Bone marrow smear — 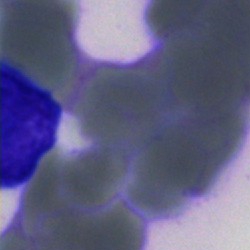Cell type — artefact.